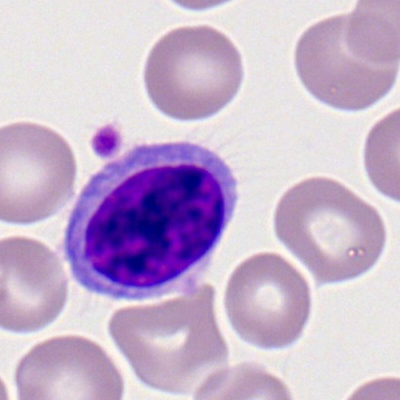
The cell shown is a lymphocyte.